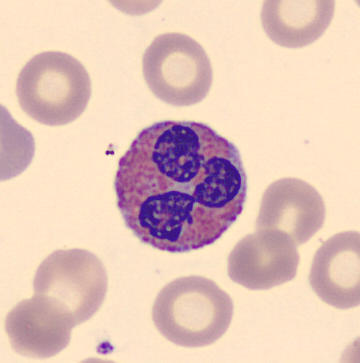Cropped around one cell · peripheral blood smear. Q: Identify the cell.
A: This is an eosinophilic granulocyte.